Bone marrow aspirate smear; Pappenheim-stained — 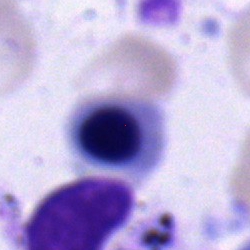 Morphology — nucleated red cell.